Bone marrow aspirate smear; MGG-stained
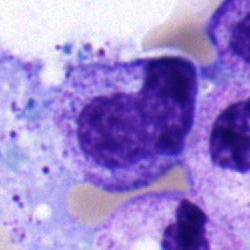

Q: Which cell type is shown here?
A: This is a stab cell.